Bone marrow aspirate smear: 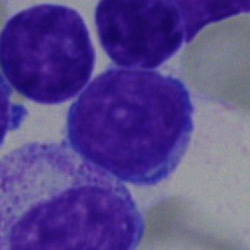Cell at the center identified as a blast.